Peripheral blood film; 100× oil immersion:
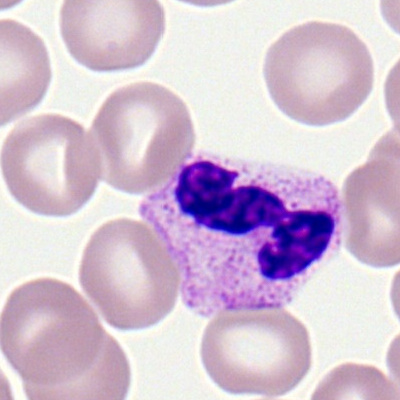 This is a segmented neutrophil.